Bone marrow aspirate smear:
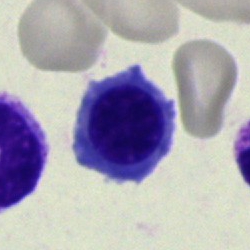 Cell at the center identified as a normoblast.